Bone marrow aspirate smear; 250 by 250 pixels:
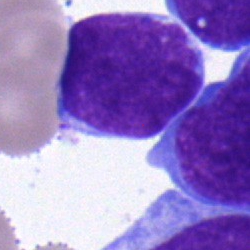 Morphology — blast.